Bone marrow aspirate smear.
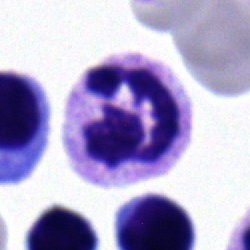

Q: What is shown here?
A: This is a polymorphonuclear neutrophil.